250 by 250 pixels · bone marrow aspirate smear:
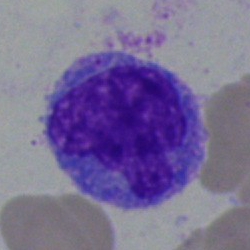Showing a monocyte.